Bone marrow aspirate smear
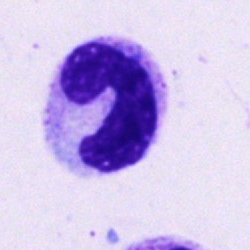

Specimen: bone marrow aspirate smear.
Cell type: neutrophil (band).